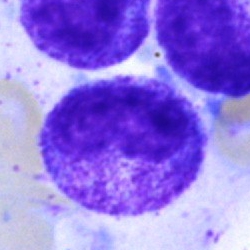
{"cell_type": "metamyelocyte", "lineage": "myeloid"}